Bone marrow aspirate smear — 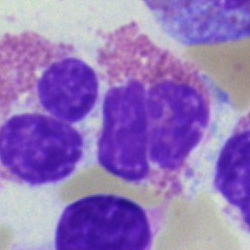
Morphology → eosinophil.